Bone marrow aspirate smear: 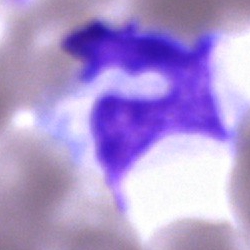Morphology → monocyte.